Peripheral blood film; MGG-stained: 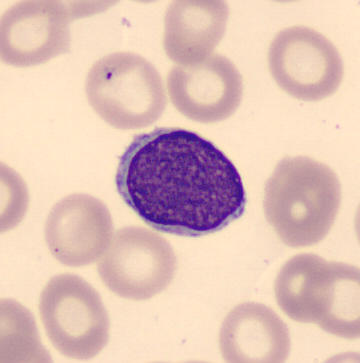Morphological class: lymphocyte.